Bone marrow aspirate smear
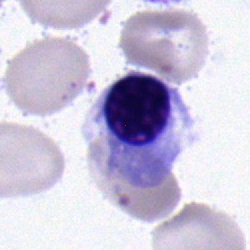Cell: nucleated red blood cell.